Peripheral blood smear: 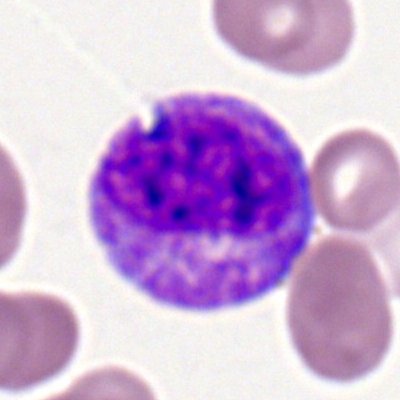
Myelocyte.